Cropped around one cell; bone marrow smear.
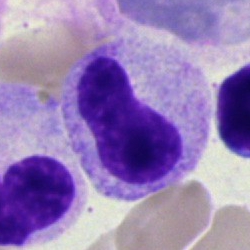
Morphological class: stab cell.